MGG-stained; bone marrow aspirate smear
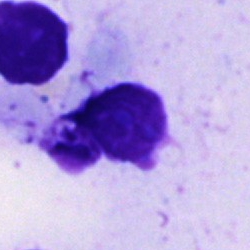

Showing an artefact.